Bone marrow smear. May-Grünwald-Giemsa stain. 250×250:
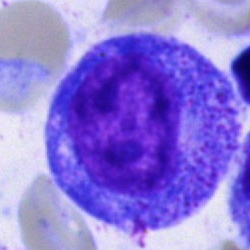 Cell type — promyelocyte.